Bone marrow aspirate smear — 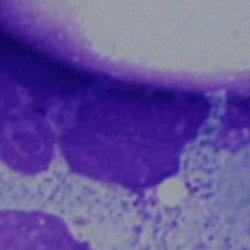Morphological class: artefact.